Bone marrow aspirate smear — 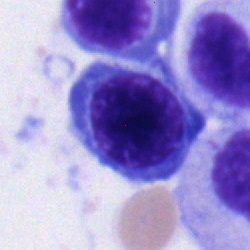 Morphology — erythroblast.